May-Grünwald-Giemsa stain. Cropped around one cell. Bone marrow aspirate smear.
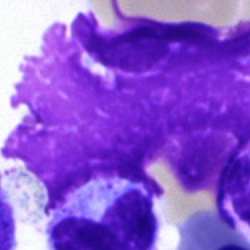

The classification is artefact.